Bone marrow smear:
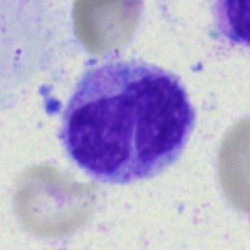Classification: monocyte.